Bone marrow aspirate smear.
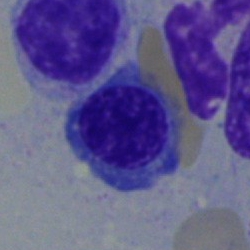Nucleated red cell.